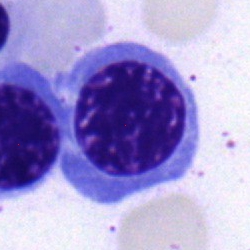

This is a normoblast.